Bone marrow aspirate smear.
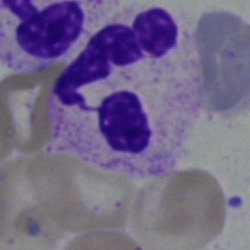 Q: Which cell type is shown here?
A: It is a polymorphonuclear neutrophil.